Bone marrow aspirate smear: 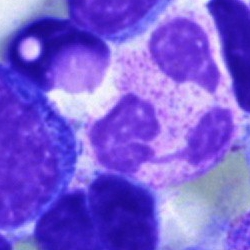 Morphology consistent with a polymorphonuclear neutrophil.